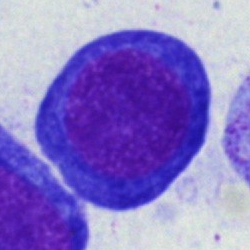

The morphological class is nucleated red blood cell.